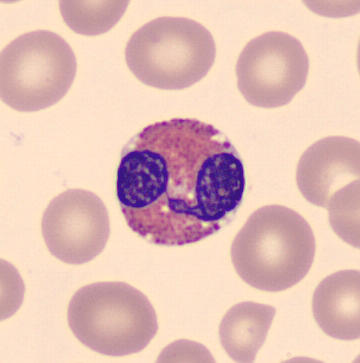 An eosinophil.
Image: Peripheral blood smear · CellaVision DM96.